Bone marrow aspirate smear. Cell of interest centered in the field. 250×250: 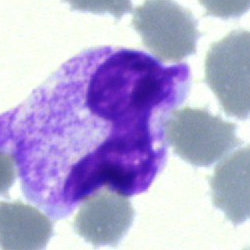Q: What is shown here?
A: This is a stab cell.